400×400 · peripheral blood film.
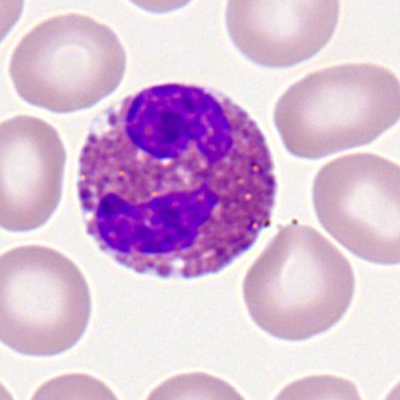
Impression → eosinophil.